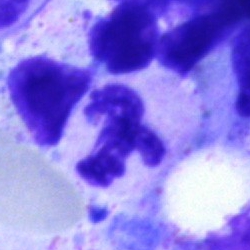 Classification — segmented neutrophil.